Bone marrow smear: 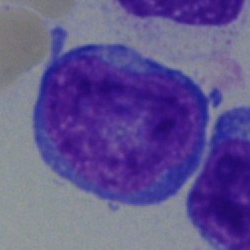
Specimen: bone marrow aspirate smear.
Morphological class: blast cell.